Bone marrow smear.
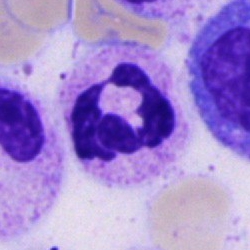 Cell = neutrophil (segmented).